Bone marrow smear · 40× objective, oil immersion.
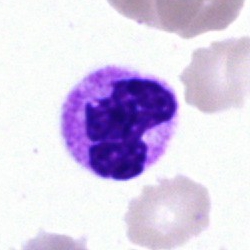
Q: What is the morphological classification of this cell?
A: Polymorphonuclear neutrophil.